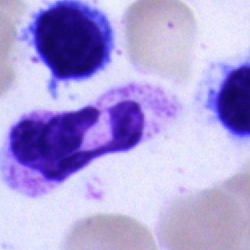
Showing a segmented neutrophil.